Bone marrow smear — 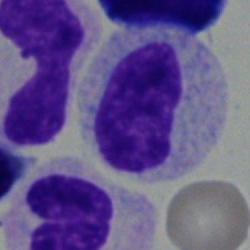
Impression → metamyelocyte.